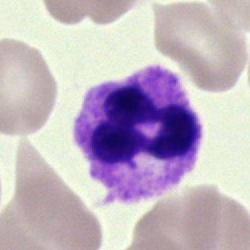 Bone marrow smear showing a polymorphonuclear neutrophil.